Bone marrow smear:
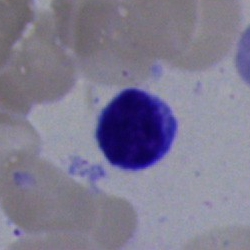Morphology — lymphocyte.